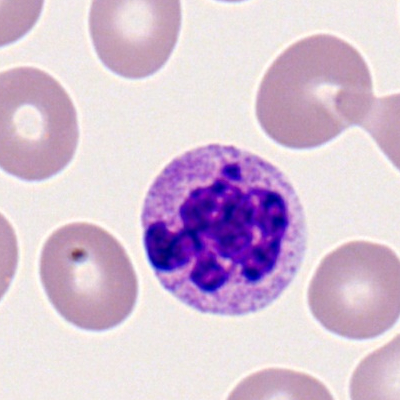
Peripheral blood smear showing a polymorphonuclear neutrophil.